Bone marrow aspirate smear:
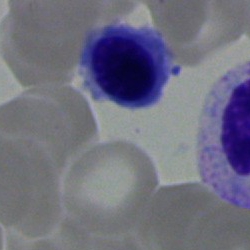A nucleated red blood cell.